Peripheral blood smear.
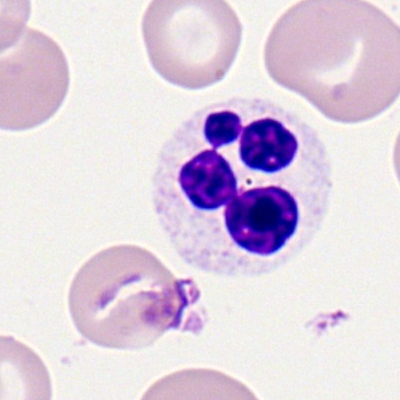Cell at the center identified as a segmented neutrophil.